Cropped around one cell · 250×250 px · bone marrow smear — 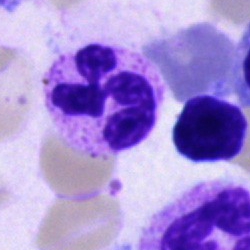

{"cell_type": "neutrophil (segmented)", "lineage": "myeloid"}